Bone marrow aspirate smear: 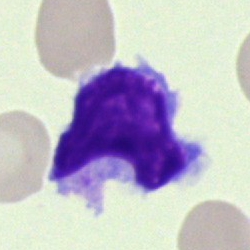

This is a lymphocyte.